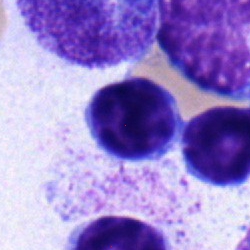

Q: What type of cell is this?
A: It is a lymphocyte.